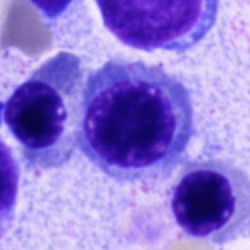

{"cell_type": "nucleated red blood cell", "lineage": "erythroid"}